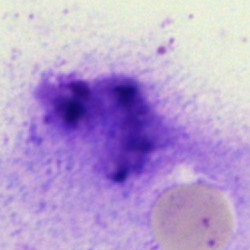Cell type — artefact.